Bone marrow aspirate smear: 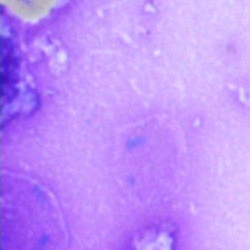Morphological class: artifact.